Bone marrow aspirate smear.
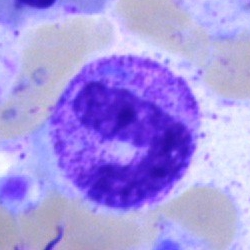 Q: What is shown here?
A: Polymorphonuclear neutrophil.